Peripheral blood film: 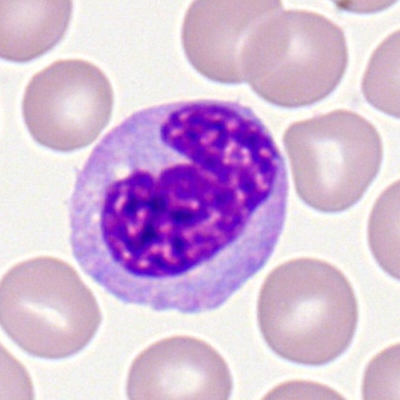 Monocyte.